40× oil immersion. Cropped around one cell. Bone marrow smear: 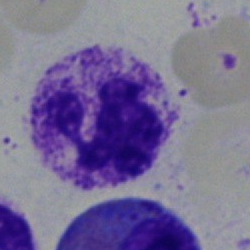 This is a neutrophil (segmented).